250×250; bone marrow smear; 40× objective, oil immersion: 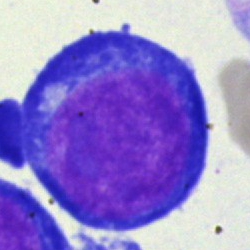The cell shown is a proerythroblast.